Bone marrow aspirate smear · field centered on one cell.
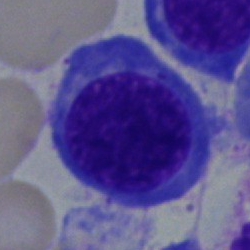 The cell shown is a normoblast.